Bone marrow aspirate smear; Pappenheim-stained:
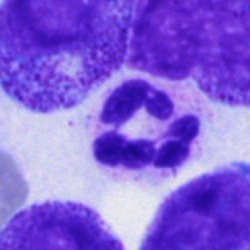Specimen: bone marrow aspirate smear.
Classification: neutrophil (segmented).
Lineage: myeloid.